40× objective, oil immersion. Bone marrow aspirate smear
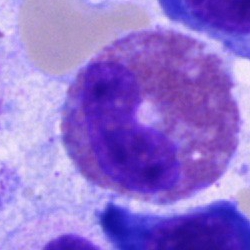 Cell: eosinophil.